May-Grünwald-Giemsa stain · field centered on one cell · bone marrow smear — 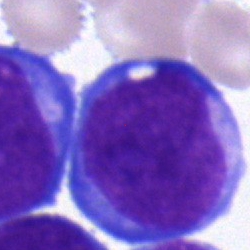The cell shown is a blast.